40× oil immersion. Bone marrow aspirate smear:
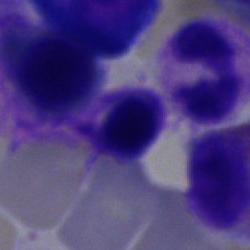 This is a neutrophil (segmented).